Single-cell crop · bone marrow smear
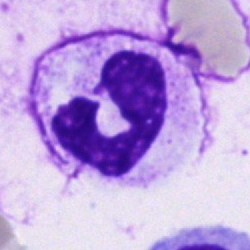 Specimen: bone marrow aspirate smear.
Cell type: neutrophil (segmented).
Lineage: myeloid.